Bone marrow aspirate smear: 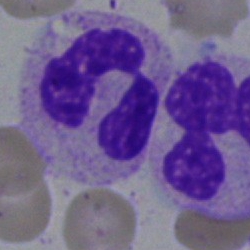Q: What is shown here?
A: A neutrophil (segmented).